Bone marrow aspirate smear:
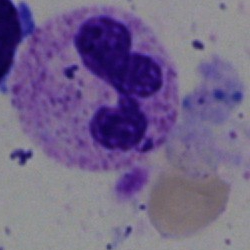

{"cell_type": "neutrophil (segmented)"}